Bone marrow aspirate smear
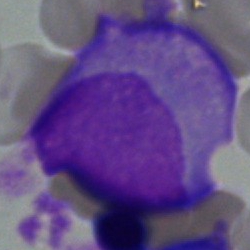
This is a plasmacyte.